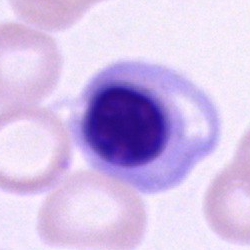

Specimen: bone marrow aspirate smear.
Cell: nucleated red blood cell.
Lineage: erythroid.